250×250 px · 40× objective, oil immersion · bone marrow aspirate smear.
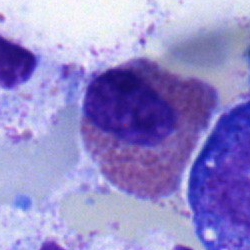
Specimen: bone marrow smear.
Classification: eosinophil.